Bone marrow smear.
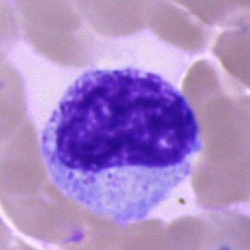The cell type is myelocyte.